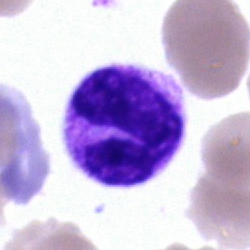

Q: What is the morphological classification of this cell?
A: It is a segmented neutrophil.